Brightfield, 40× oil-immersion objective. Bone marrow aspirate smear.
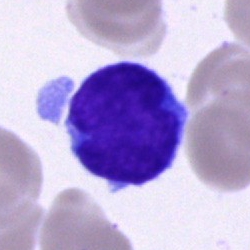 Specimen: bone marrow aspirate smear.
Cell: lymphocyte.
Lineage: lymphoid.